Bone marrow aspirate smear.
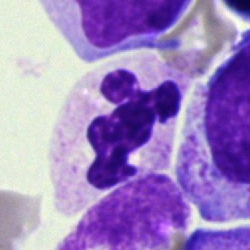The cell is neutrophil (segmented).